Brightfield, 40× oil-immersion objective. Bone marrow aspirate smear
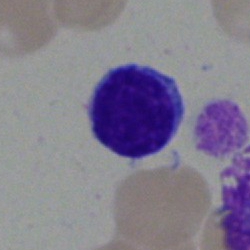 Q: What is shown here?
A: This is a lymphocyte.